Field centered on one cell · bone marrow aspirate smear
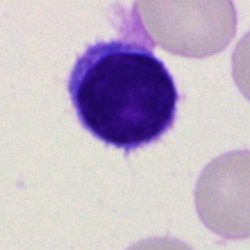 Morphological class = lymphocyte.